Bone marrow smear; brightfield, 40× oil-immersion objective; 250×250:
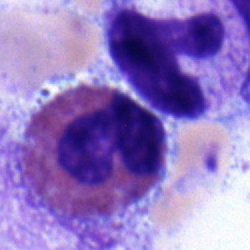 Q: Identify the cell.
A: An eosinophil.